Bone marrow smear
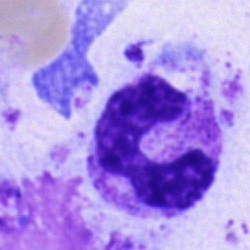

Morphology — band neutrophil.